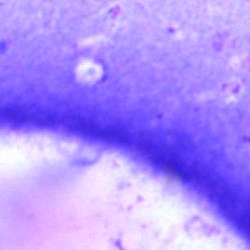Cell = artifact.